250×250 px. Pappenheim-stained. Bone marrow smear:
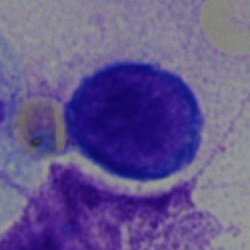 Pronormoblast.